Bone marrow aspirate smear: 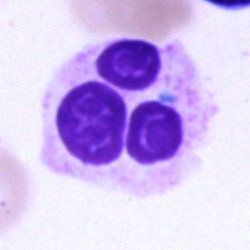Q: What cell is this?
A: Segmented neutrophil.